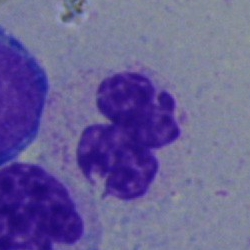

Single-cell crop from a bone marrow smear: segmented neutrophil.